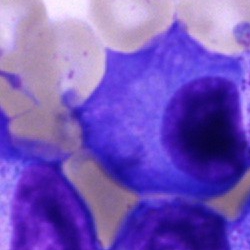Impression → plasma cell.